Bone marrow aspirate smear:
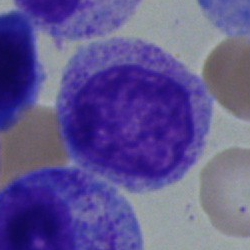

Q: What is shown here?
A: This is a myelocyte.